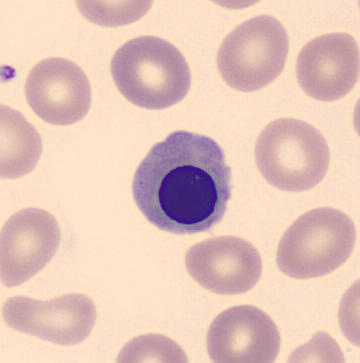Q: What type of cell is this?
A: This is a nucleated red blood cell.